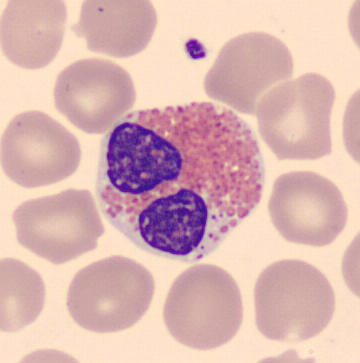Morphology → eosinophil. Peripheral blood film.